Bone marrow smear — 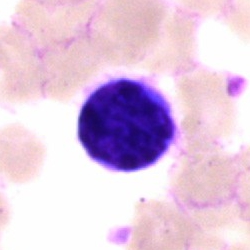

Morphological class: lymphocyte.